May-Grünwald-Giemsa stain. Bone marrow smear. Single-cell crop:
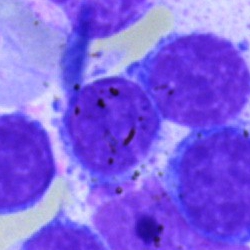
Cell at the center identified as a lymphocyte.